250 by 250 pixels. Bone marrow aspirate smear — 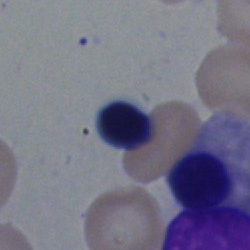
Specimen: bone marrow smear.
Morphological class: normoblast.
Lineage: erythroid.